Bone marrow aspirate smear:
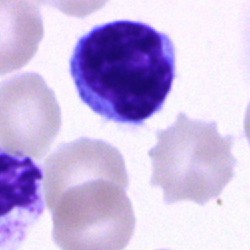

Lymphocyte.